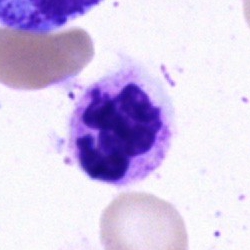

Impression → segmented neutrophil.